Bone marrow aspirate smear:
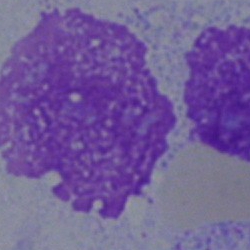

This is an artifact.